Bone marrow smear · image size 250×250 · May-Grünwald-Giemsa stain — 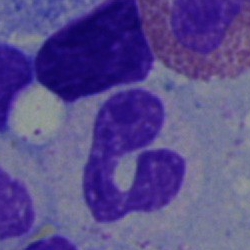
{"cell_type": "neutrophil (segmented)"}